Peripheral blood film. 100× oil immersion.
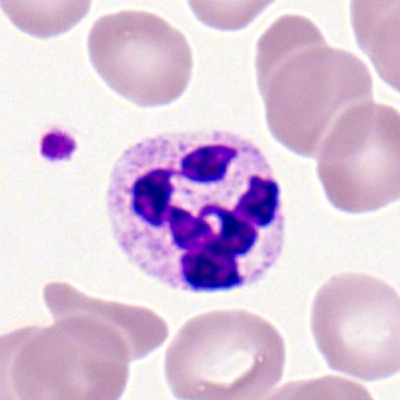
Specimen: peripheral blood film.
Classification: neutrophil (segmented).